Bone marrow aspirate smear.
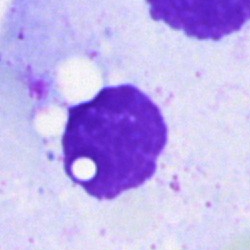

Morphology consistent with an artifact.